40× objective, oil immersion. 250 by 250 pixels. Bone marrow aspirate smear:
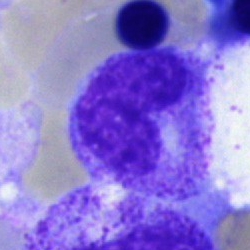
Classification: band-form neutrophil.